Bone marrow smear · 40× oil immersion — 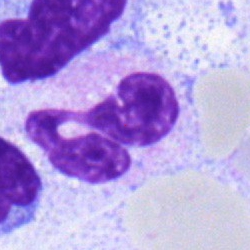Specimen: bone marrow aspirate smear.
Cell type: polymorphonuclear neutrophil.